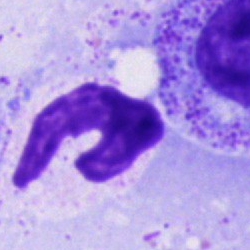
Q: What cell is this?
A: This is a stab cell.